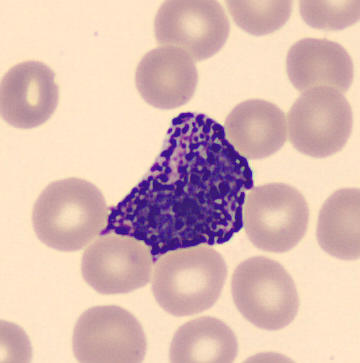
Q: Identify the cell.
A: This is a basophilic granulocyte.
Acquisition: 360×363; automated cell imaging (CellaVision DM96); peripheral blood smear.